Bone marrow aspirate smear. Brightfield, 40× oil-immersion objective:
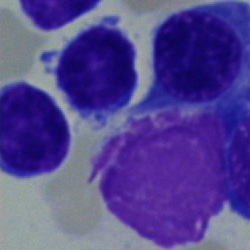
Cell at the center identified as a lymphocyte.